Bone marrow aspirate smear: 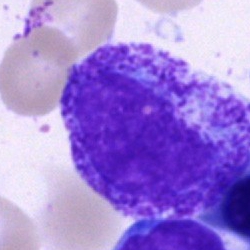 Q: Which cell type is shown here?
A: A promyelocyte.